Bone marrow smear — 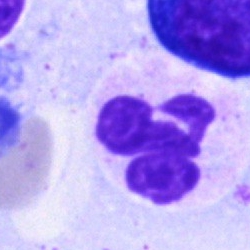 Cell at the center identified as a neutrophil (segmented).